Bone marrow aspirate smear. Cropped around one cell: 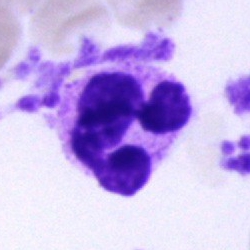
Specimen: bone marrow aspirate smear.
Morphological class: polymorphonuclear neutrophil.
Lineage: myeloid.